Bone marrow smear: 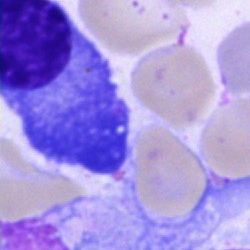
Q: Identify the cell.
A: This is a plasmacyte.